Bone marrow smear:
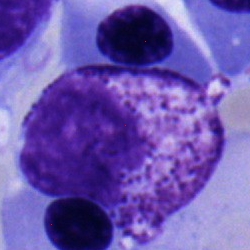Specimen: bone marrow smear.
Classification: myelocyte.
Lineage: myeloid.